Cell of interest centered in the field. Brightfield microscopy, 40× oil immersion. Bone marrow smear:
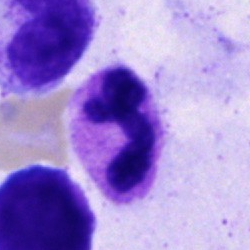

This is a segmented neutrophil.